Bone marrow aspirate smear: 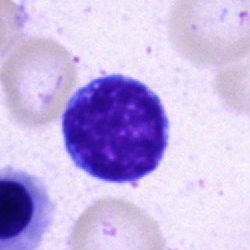 A lymphocyte.